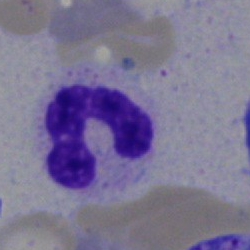
The cell type is neutrophil (segmented).